Bone marrow aspirate smear.
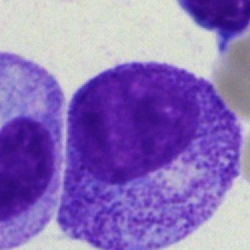Showing a myelocyte.